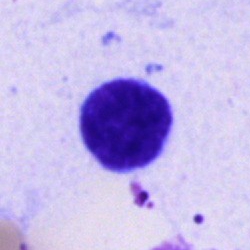

Morphology consistent with a lymphocyte.